Bone marrow aspirate smear. Cropped around one cell.
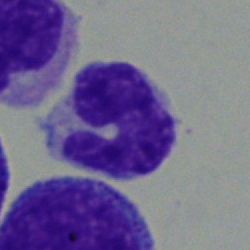

Impression → band neutrophil.